Bone marrow smear; cell of interest centered in the field.
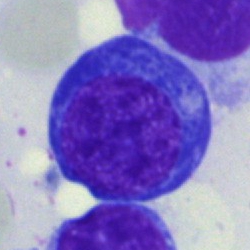{"cell_type": "erythroblast", "lineage": "erythroid"}